Bone marrow aspirate smear.
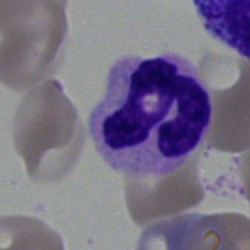
Morphology consistent with a neutrophil (segmented).